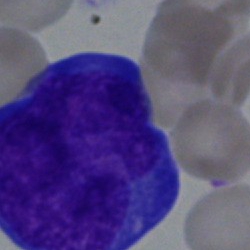The morphological class is blast.